Bone marrow smear.
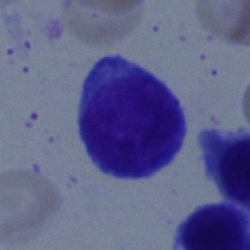

A blast cell.